Brightfield, 40× oil-immersion objective · May-Grünwald-Giemsa stain · bone marrow smear: 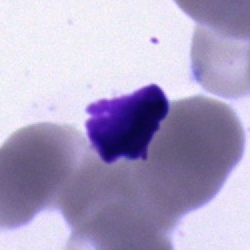 Cell type = artifact.